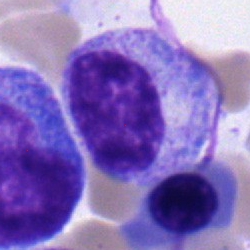{"cell_type": "myelocyte", "lineage": "myeloid"}